40× objective, oil immersion. Bone marrow smear — 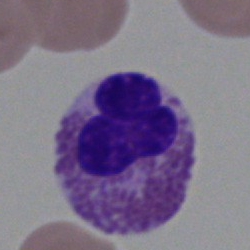 {"cell_type": "eosinophil", "lineage": "myeloid"}